May-Grünwald-Giemsa/Pappenheim stain; bone marrow aspirate smear; 40× oil immersion — 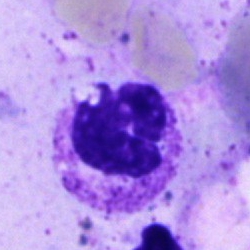
A polymorphonuclear neutrophil.